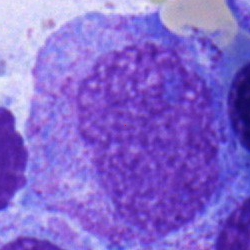
Q: What is shown here?
A: It is a progranulocyte.